MGG-stained; bone marrow aspirate smear:
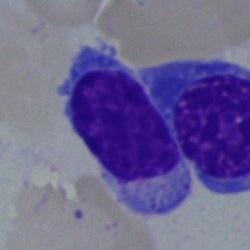

Cell — lymphocyte.